Bone marrow smear. 250×250
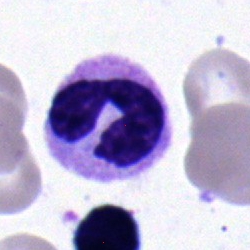Impression → segmented neutrophil.